Brightfield, 40× oil-immersion objective; MGG-stained; bone marrow aspirate smear
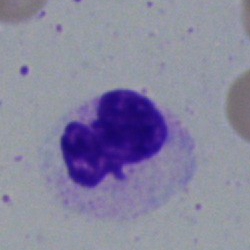

Morphology — polymorphonuclear neutrophil.